Bone marrow aspirate smear.
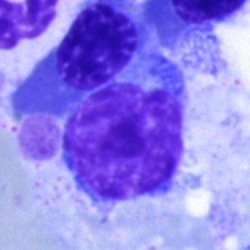 Cell at the center identified as a lymphocyte.